MGG-stained · bone marrow aspirate smear · field centered on one cell
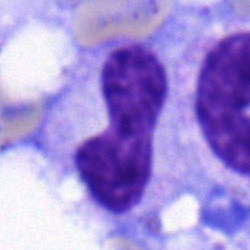
A neutrophil (band).